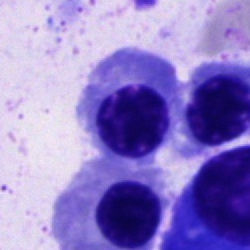 Classification — nucleated red cell.